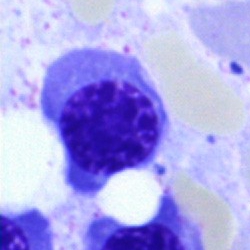 Morphology consistent with an erythroblast.